Bone marrow aspirate smear:
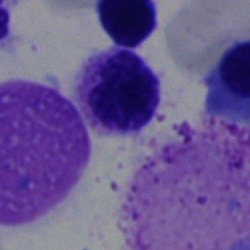 Q: What is shown here?
A: This is an artefact.